Bone marrow smear. Cropped around one cell:
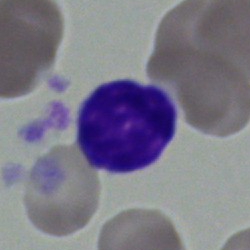

Specimen: bone marrow smear.
Classification: lymphocyte.